Peripheral blood smear · 400×400: 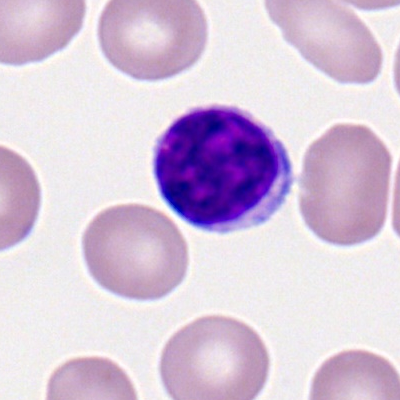
This is a typical lymphocyte.